Bone marrow smear: 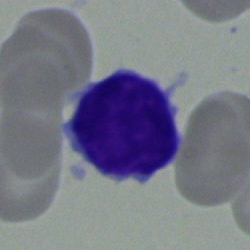 Showing a lymphocyte.